Bone marrow smear — 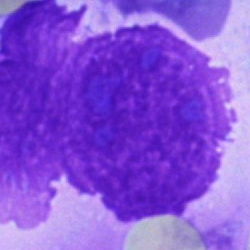
Morphology consistent with an artifact.